Image size 250×250; cropped around one cell; bone marrow aspirate smear:
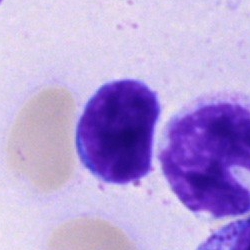 Specimen: bone marrow aspirate smear.
Cell: lymphocyte.